Bone marrow smear
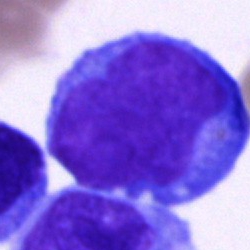 Classification: blast.